250 by 250 pixels. Brightfield, 40× oil-immersion objective. Bone marrow smear:
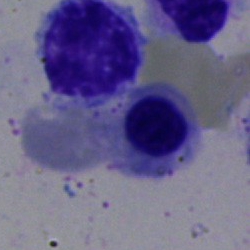Specimen: bone marrow aspirate smear.
Cell: nucleated red cell.
Lineage: erythroid.